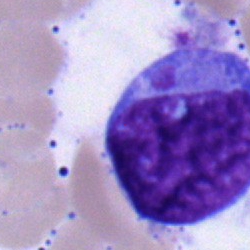

Single-cell crop from a bone marrow smear: blast.